Bone marrow smear; May-Grünwald-Giemsa stain
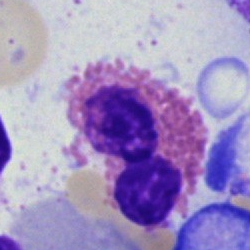

Eosinophil.